Bone marrow smear. 40× objective, oil immersion: 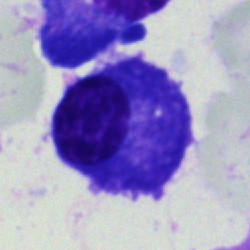Morphological class: plasmacyte.